Bone marrow smear
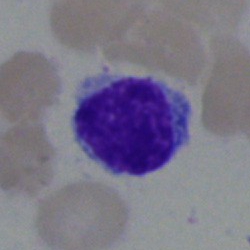 A lymphocyte.